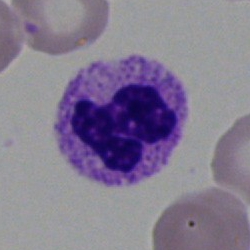

Specimen: bone marrow smear.
Cell: polymorphonuclear neutrophil.
Lineage: myeloid.